May-Grünwald-Giemsa stain. Bone marrow smear. Brightfield microscopy, 40× oil immersion
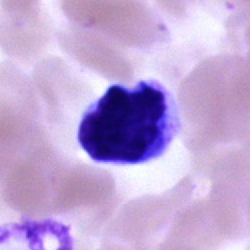

Showing an artefact.